Bone marrow aspirate smear. 40× oil immersion. Single-cell crop:
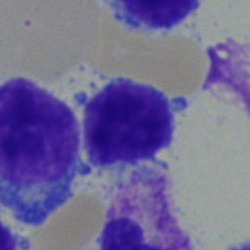Morphology → lymphocyte.